Bone marrow smear.
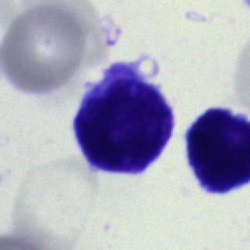

Blast.